Bone marrow aspirate smear. May-Grünwald-Giemsa/Pappenheim stain. Single-cell crop — 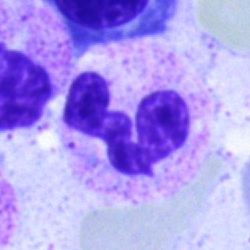
Q: What is shown here?
A: This is a segmented neutrophil.